Bone marrow aspirate smear
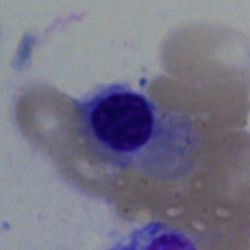
The classification is nucleated red blood cell.